250×250 px. Bone marrow aspirate smear. May-Grünwald-Giemsa/Pappenheim stain — 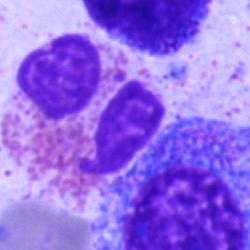

Specimen: bone marrow aspirate smear.
Cell type: eosinophilic granulocyte.